Romanowsky-stained. 100× oil immersion. Peripheral blood smear: 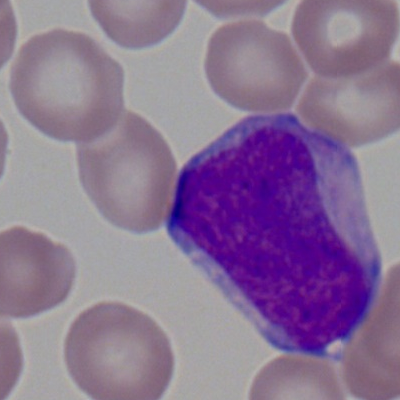

This is a myeloid blast.